40× objective, oil immersion. Cell of interest centered in the field. Bone marrow aspirate smear
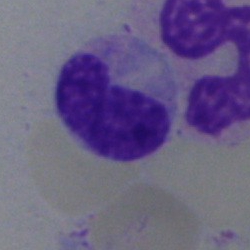 Metamyelocyte.